Bone marrow smear
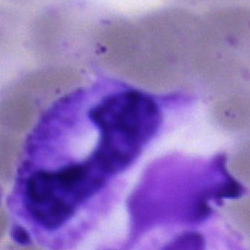 Classification = band-form neutrophil.